Bone marrow aspirate smear · 250×250 px · brightfield microscopy, 40× oil immersion: 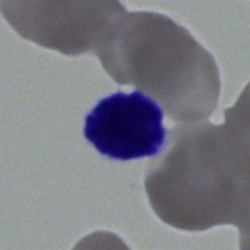{"cell_type": "lymphocyte"}